Bone marrow smear. 250×250
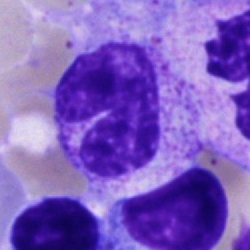

Specimen: bone marrow smear.
Cell: band-form neutrophil.
Lineage: myeloid.